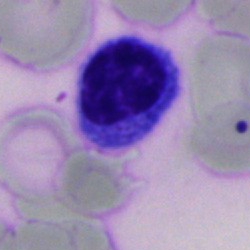Cell type — lymphocyte.